Bone marrow aspirate smear — 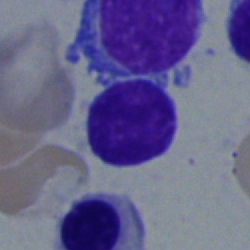 The cell shown is a lymphocyte.